Bone marrow aspirate smear
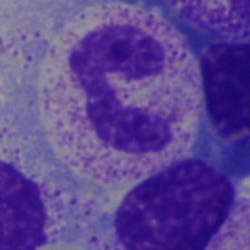 Classification = polymorphonuclear neutrophil.